Bone marrow aspirate smear:
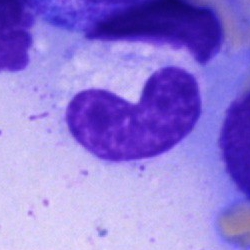

Specimen: bone marrow aspirate smear.
Morphological class: metamyelocyte.